Bone marrow aspirate smear.
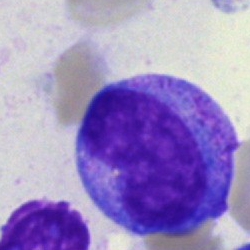

Q: Which cell type is shown here?
A: It is a monocyte.